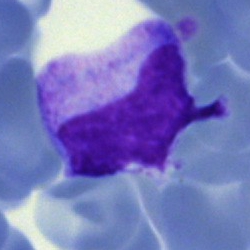Morphology → metamyelocyte.